Bone marrow aspirate smear; cell of interest centered in the field: 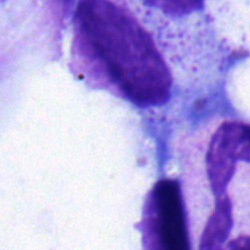This is a myelocyte.